Bone marrow smear
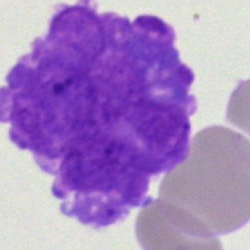
An artefact.